Bone marrow smear — 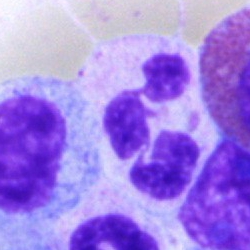
Showing a polymorphonuclear neutrophil.